May-Grünwald-Giemsa/Pappenheim stain. Bone marrow smear: 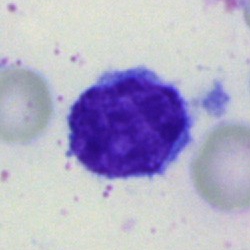 Morphological class = lymphocyte.